Peripheral blood smear · 100× objective, oil immersion: 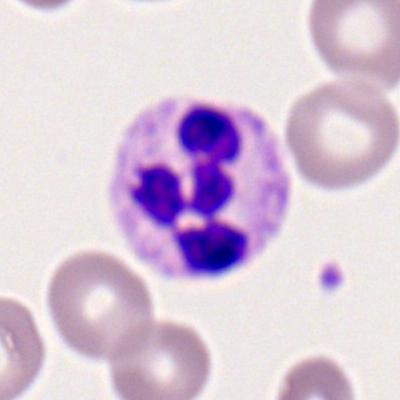

Morphology — segmented neutrophil.